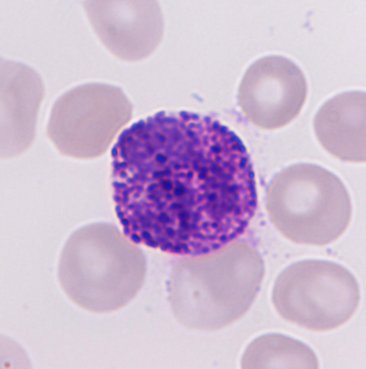
Morphology consistent with a basophil.